Cropped around one cell · bone marrow smear:
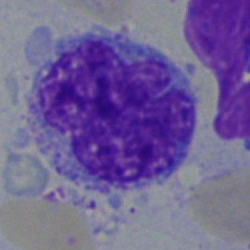
Morphology consistent with a monocyte.